Field centered on one cell · Pappenheim-stained · bone marrow smear:
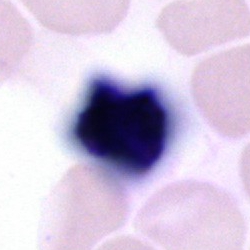 Showing an unidentifiable cell.